Bone marrow aspirate smear. May-Grünwald-Giemsa/Pappenheim stain:
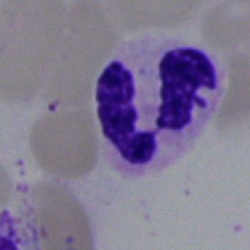 Segmented neutrophil.